Peripheral blood film; 400×400
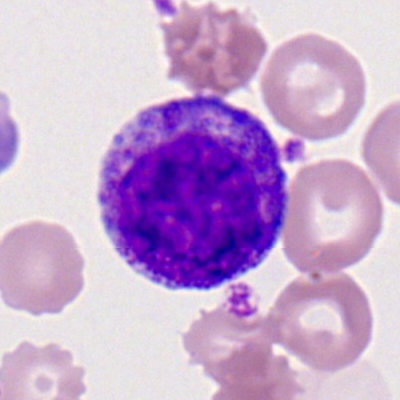
The cell shown is a promyelocyte.